Bone marrow aspirate smear:
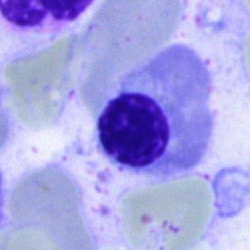Specimen: bone marrow smear.
Cell: normoblast.